Bone marrow smear. 40× objective, oil immersion
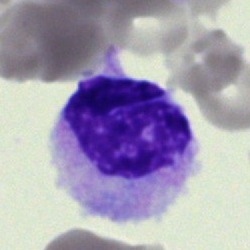 Q: What is shown here?
A: It is an artefact.